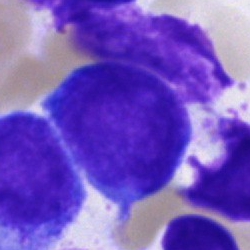Classification — blast.